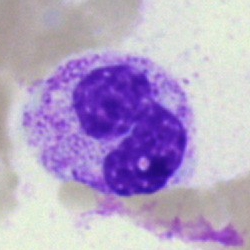
{"cell_type": "segmented neutrophil"}